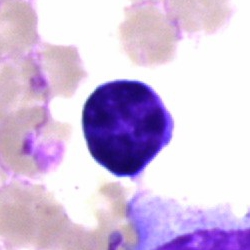

Specimen: bone marrow aspirate smear.
Morphological class: lymphocyte.